Peripheral blood smear
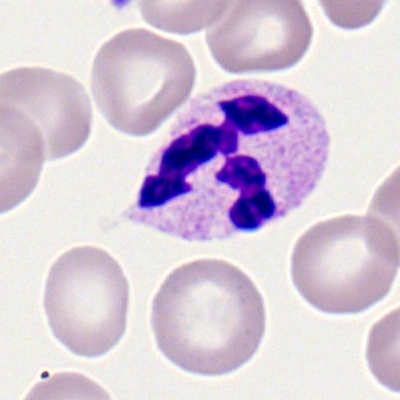The cell shown is a neutrophil (segmented).